Peripheral blood film · May Grünwald-Giemsa stain · CellaVision DM96 digital cell image.
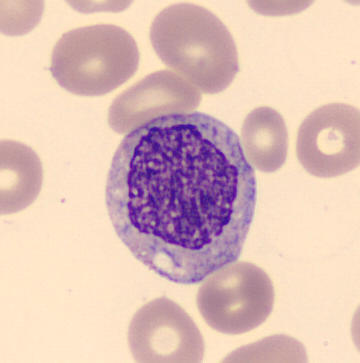 Q: Identify the cell.
A: Myelocyte.